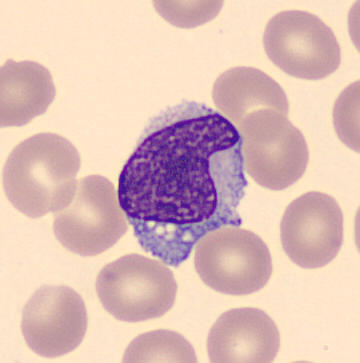

A monocyte on a peripheral blood smear.